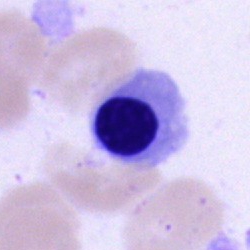{"cell_type": "nucleated red cell", "lineage": "erythroid"}